Peripheral blood film. May-Grünwald-Giemsa-stained — 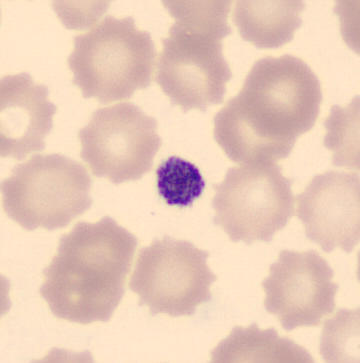Q: What is this?
A: A thrombocyte.